Bone marrow aspirate smear.
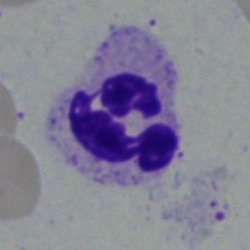

Segmented neutrophil.